May-Grünwald-Giemsa stain · bone marrow aspirate smear
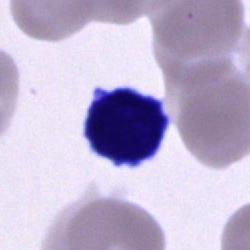
The classification is lymphocyte.